Bone marrow aspirate smear
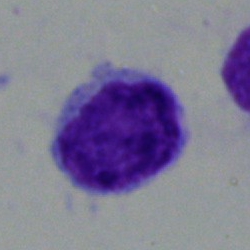Classification = hairy cell.